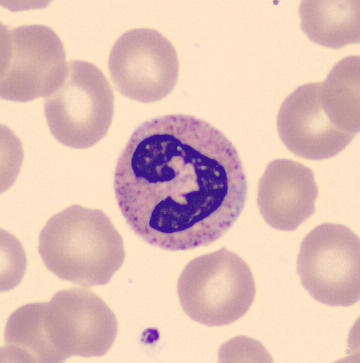 Morphology → segmented neutrophil.
Preparation: Peripheral blood smear. CellaVision DM96 digital cell image.